Bone marrow smear:
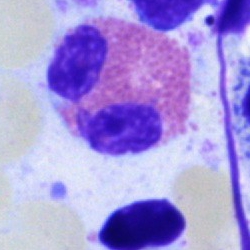The cell shown is an eosinophilic granulocyte.